Bone marrow aspirate smear; 250×250:
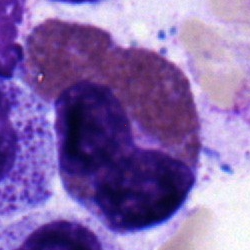 The morphological class is eosinophilic granulocyte.